Bone marrow smear: 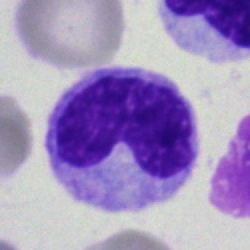A metamyelocyte.